Bone marrow smear.
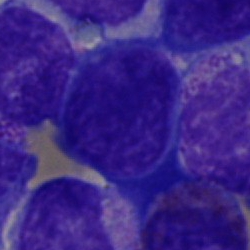 Q: Which cell type is shown here?
A: This is a blast.